Bone marrow aspirate smear; 250×250: 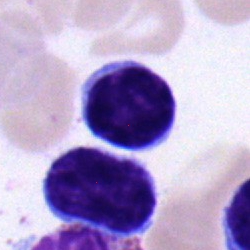
Morphology → lymphocyte.